Bone marrow smear · 40× objective, oil immersion · May-Grünwald-Giemsa stain:
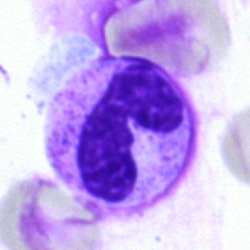Cell at the center identified as a neutrophil (segmented).